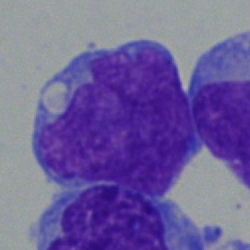

The morphological class is blast.